Bone marrow aspirate smear: 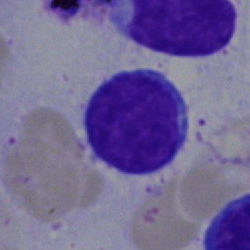

The cell shown is a lymphocyte.